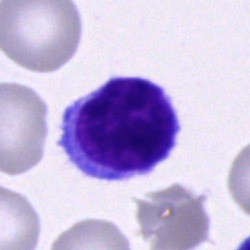 Classification — lymphocyte.